40× oil immersion; bone marrow smear; Pappenheim-stained: 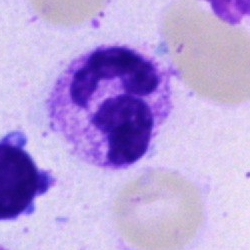Cell — neutrophil (segmented).